40× objective, oil immersion · 250×250 · bone marrow aspirate smear — 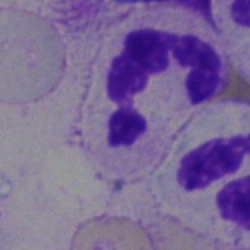 Q: Identify the cell.
A: This is a polymorphonuclear neutrophil.